Bone marrow smear. 250×250.
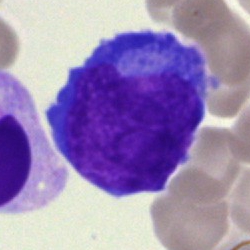

Morphology consistent with a blast.